Bone marrow aspirate smear — 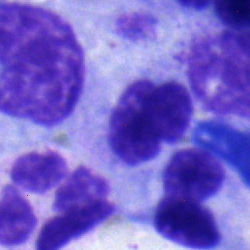Morphology consistent with a segmented neutrophil.